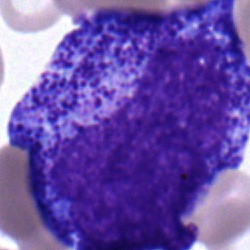 Impression → progranulocyte.